Brightfield microscopy, 40× oil immersion. Bone marrow smear: 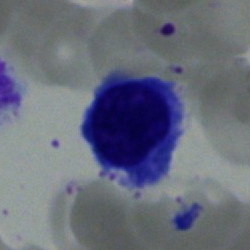Q: What type of cell is this?
A: This is a nucleated red cell.